Bone marrow aspirate smear
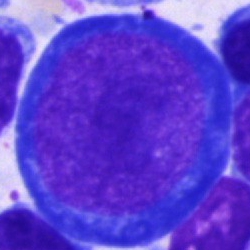A pronormoblast.